Peripheral blood smear: 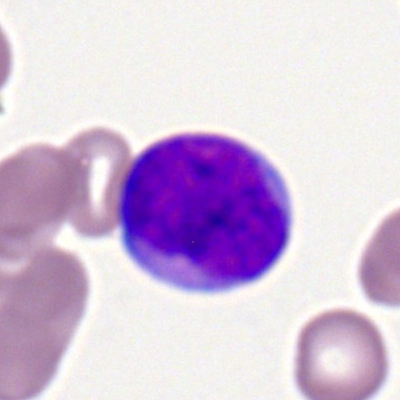

Cell: myeloblast.